Bone marrow aspirate smear; MGG-stained; 250×250:
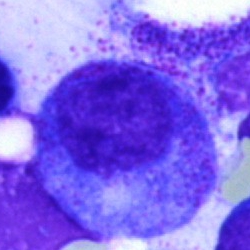The cell is promyelocyte.